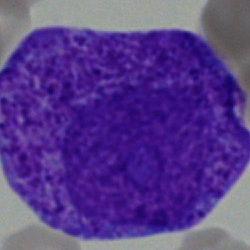

The cell shown is a blast.